Bone marrow smear.
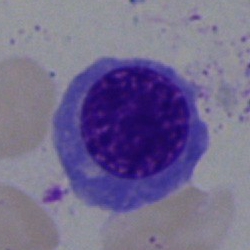 Morphology consistent with a normoblast.